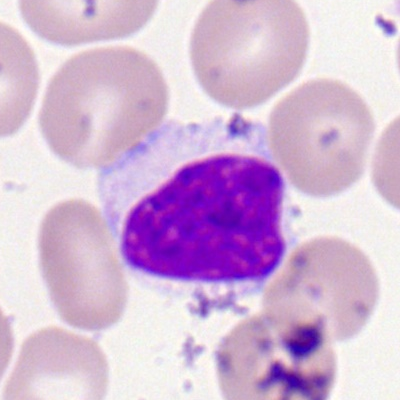

Cell type — typical lymphocyte.